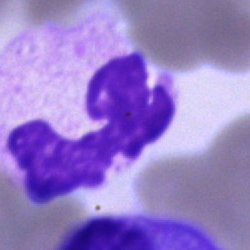

Q: What type of cell is this?
A: Polymorphonuclear neutrophil.